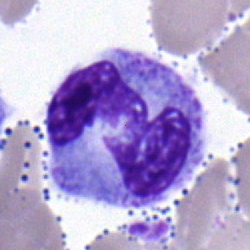Morphology consistent with a monocyte.